Single-cell crop; 250 by 250 pixels; bone marrow aspirate smear
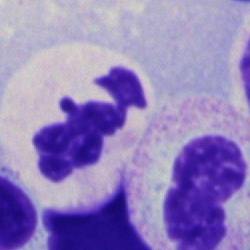
A neutrophil (segmented).